Bone marrow smear; 250×250; May-Grünwald-Giemsa/Pappenheim stain — 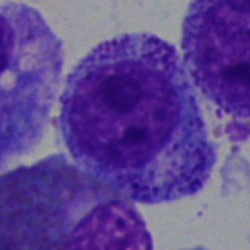

Q: What cell is this?
A: It is a progranulocyte.